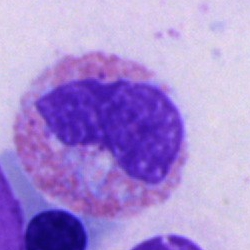

Cell type = eosinophilic granulocyte.